Bone marrow aspirate smear.
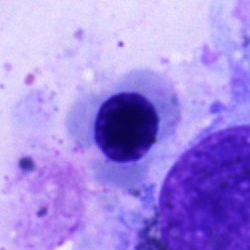Impression → normoblast.